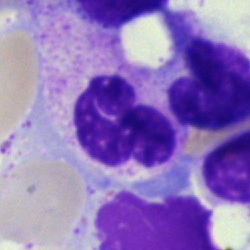
Morphology — polymorphonuclear neutrophil.